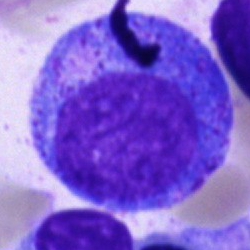
Morphology consistent with a progranulocyte.